Bone marrow aspirate smear.
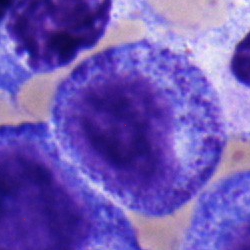 Morphology consistent with a progranulocyte.